Bone marrow aspirate smear
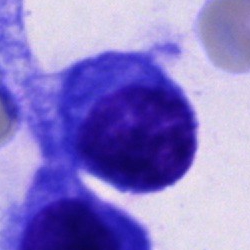Morphological class — other cell type.